MGG-stained. Bone marrow smear
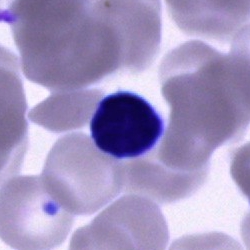A lymphocyte.